Bone marrow smear
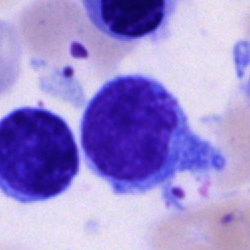

Q: What type of cell is this?
A: It is a lymphocyte.